Peripheral blood film.
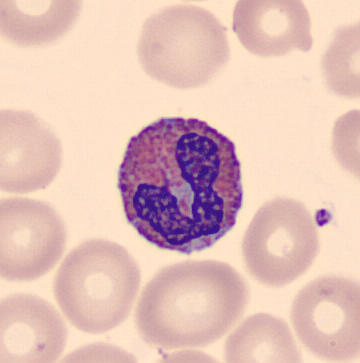This is an eosinophil.